Bone marrow smear: 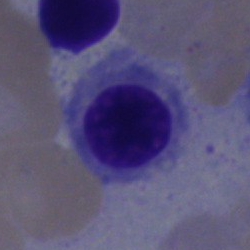

Morphology — nucleated red cell.